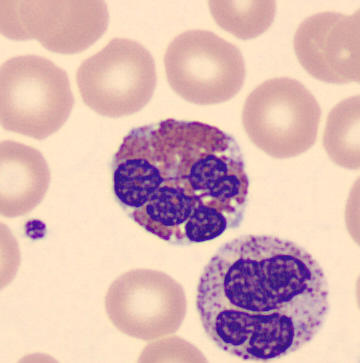
Peripheral blood film, cell at the center — eosinophilic granulocyte.